Bone marrow aspirate smear; 40× oil immersion
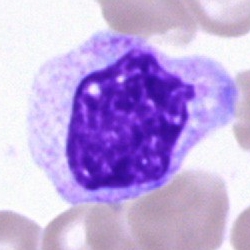Classification — monocyte.